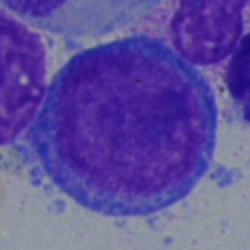 The cell shown is a blast.